Bone marrow aspirate smear
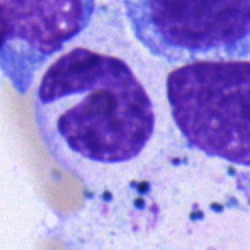
Q: What is shown here?
A: It is a band-form neutrophil.